Brightfield, 100× oil-immersion objective; peripheral blood smear; Romanowsky-stained: 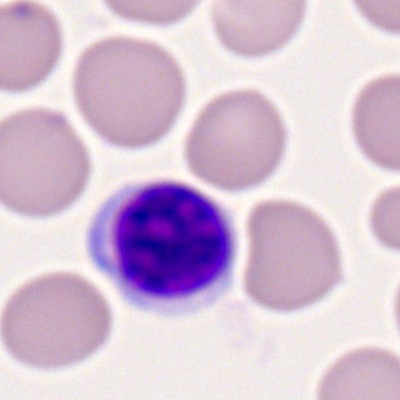
Morphology — typical lymphocyte.